Bone marrow aspirate smear:
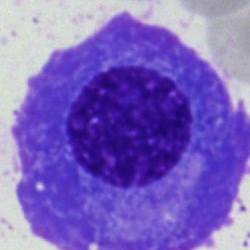 A plasma cell.